May-Grünwald-Giemsa/Pappenheim stain; bone marrow smear — 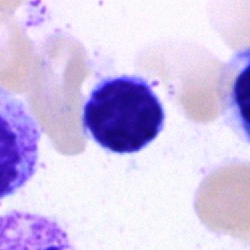

Q: Identify the cell.
A: It is a lymphocyte.